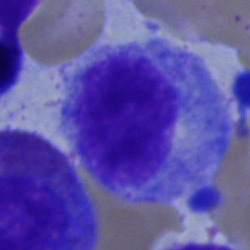
Morphology — promyelocyte.